Peripheral blood film · Romanowsky stain
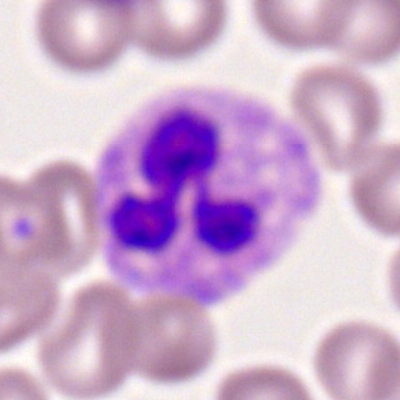 Morphological class — neutrophil (segmented).